Bone marrow smear:
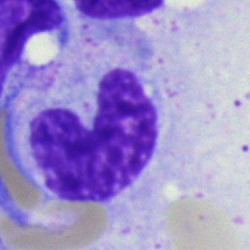Morphology consistent with a neutrophil (band).